400×400 px. Peripheral blood smear — 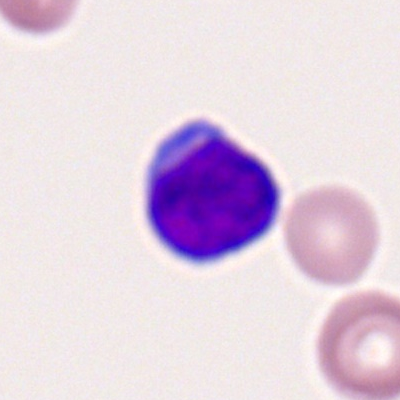

Morphology — lymphocyte.